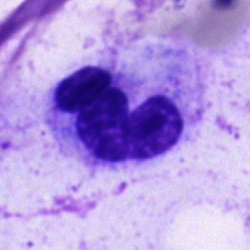

The classification is neutrophil (segmented).